Brightfield, 40× oil-immersion objective; bone marrow aspirate smear: 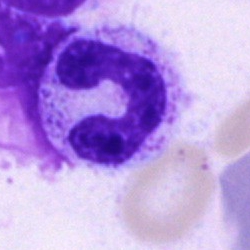
Morphology consistent with a neutrophil (band).